Peripheral blood smear.
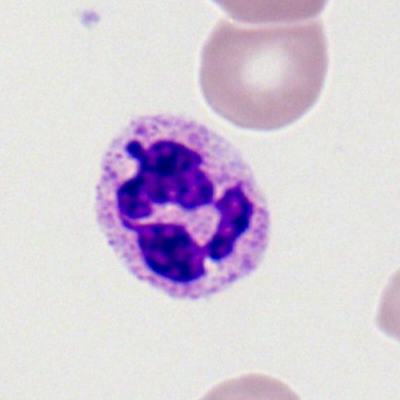

Impression → polymorphonuclear neutrophil.